Brightfield, 40× oil-immersion objective · bone marrow smear · field centered on one cell:
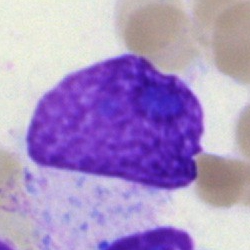
Classification — artefact.